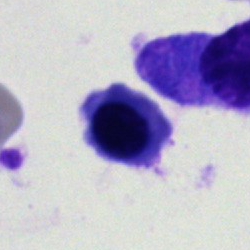

{"cell_type": "normoblast"}